Bone marrow aspirate smear · image size 250×250 · 40× oil immersion: 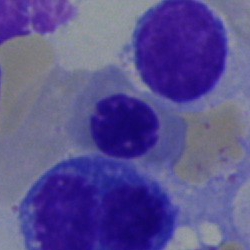

Specimen: bone marrow aspirate smear.
Classification: nucleated red blood cell.
Lineage: erythroid.